Bone marrow smear:
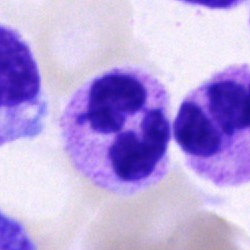
Morphological class — neutrophil (segmented).